May-Grünwald-Giemsa/Pappenheim stain · bone marrow smear: 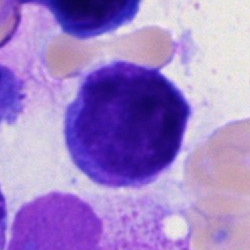 {"cell_type": "blast"}